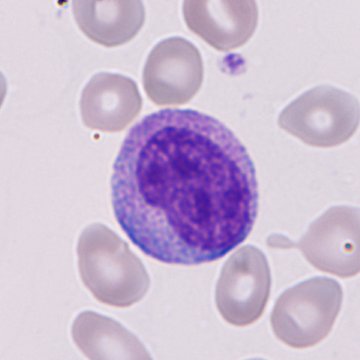

Peripheral blood smear.
Q: What is this?
A: Immature granulocyte (promyelocyte, myelocyte or metamyelocyte).